Bone marrow aspirate smear · cell of interest centered in the field
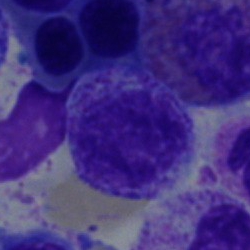

Myelocyte.